Bone marrow smear:
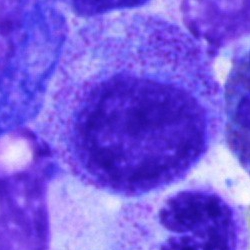
Q: What is shown here?
A: Myelocyte.